Bone marrow aspirate smear.
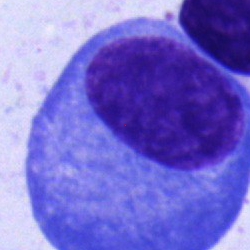 {"cell_type": "plasmacyte", "lineage": "lymphoid"}